250×250 px · bone marrow smear · single-cell crop:
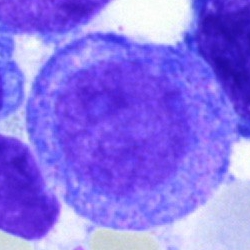Morphological class = progranulocyte.